Bone marrow aspirate smear; May-Grünwald-Giemsa stain — 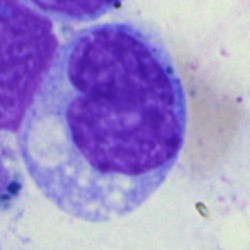

Q: What cell is this?
A: It is a monocyte.